Bone marrow smear
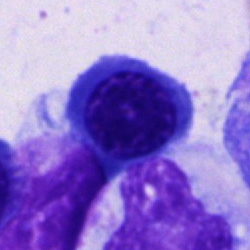

Q: What type of cell is this?
A: This is an unidentifiable cell.